May-Grünwald-Giemsa/Pappenheim stain · single-cell crop · bone marrow aspirate smear: 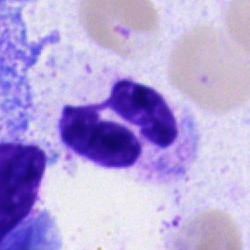Segmented neutrophil.